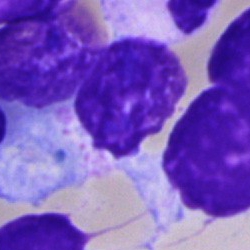
Q: What is shown here?
A: This is an artefact.